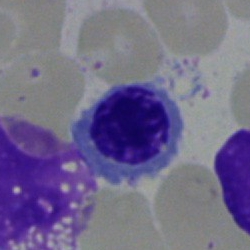

Showing an erythroblast.